Bone marrow aspirate smear.
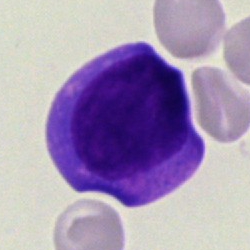 Q: What type of cell is this?
A: This is a blast.